250×250; bone marrow smear:
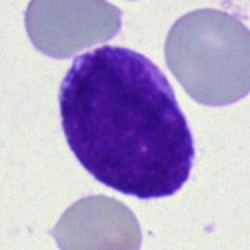
Classification = blast cell.